Pappenheim-stained. Bone marrow smear
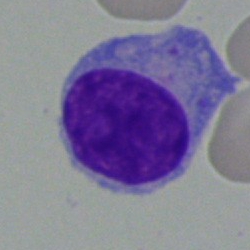

This is a lymphocyte.